Bone marrow smear: 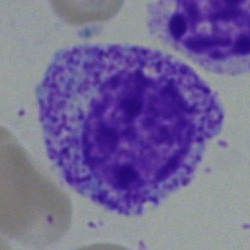 Morphology → myelocyte.